MGG-stained · bone marrow smear — 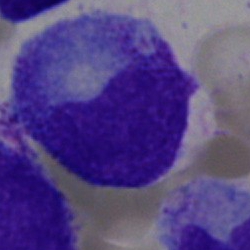 Q: What type of cell is this?
A: It is a progranulocyte.